Bone marrow smear. 40× oil immersion
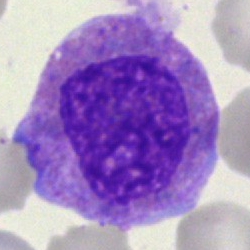{"cell_type": "eosinophilic granulocyte", "lineage": "myeloid"}